250×250 · bone marrow aspirate smear · cropped around one cell
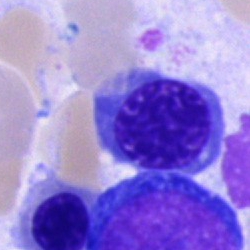

Showing an erythroblast.